Peripheral blood film: 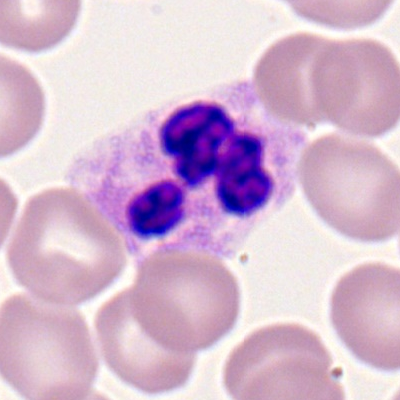
{"cell_type": "neutrophil (segmented)", "lineage": "myeloid"}